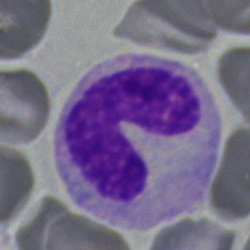 The cell type is band-form neutrophil.